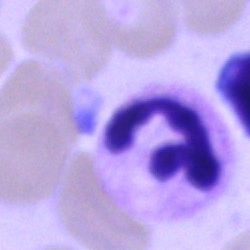Q: Identify the cell.
A: A segmented neutrophil.